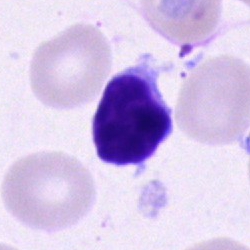Specimen: bone marrow aspirate smear.
Classification: lymphocyte.